400×400; peripheral blood smear
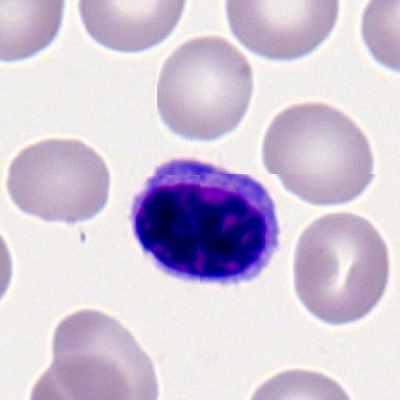 The cell shown is a lymphocyte.